MGG-stained; bone marrow smear:
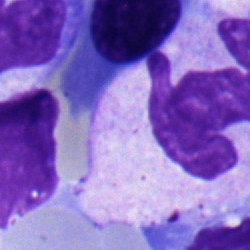 {"cell_type": "normoblast", "lineage": "erythroid"}